Bone marrow smear.
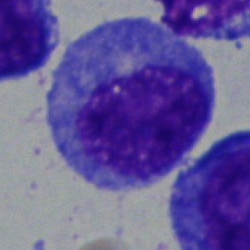
Q: Which cell type is shown here?
A: Promyelocyte.